Bone marrow smear · single-cell crop.
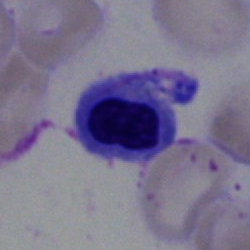

Classification — erythroblast.